Bone marrow aspirate smear: 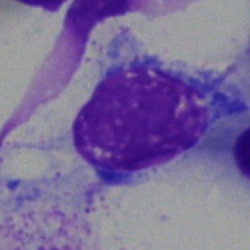

Cell type — artifact.